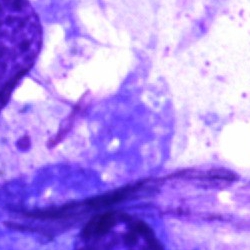 Artefact.